Bone marrow smear — 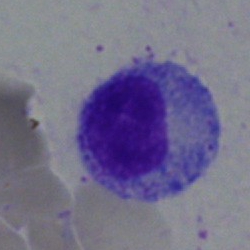 Specimen: bone marrow smear.
Cell: myelocyte.
Lineage: myeloid.